40× oil immersion; bone marrow aspirate smear; May-Grünwald-Giemsa stain: 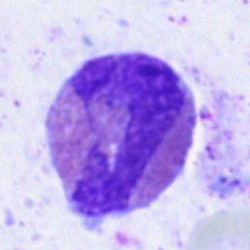Q: Identify the cell.
A: An eosinophilic granulocyte.